Bone marrow aspirate smear:
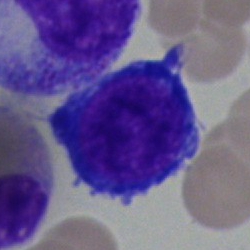
The cell shown is a proerythroblast.